Bone marrow aspirate smear; cell of interest centered in the field — 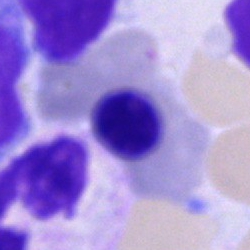A nucleated red cell.